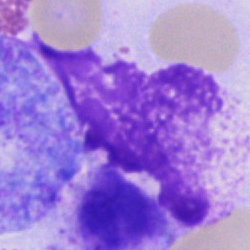 Specimen: bone marrow smear.
Classification: artifact.